Bone marrow smear. Cropped around one cell: 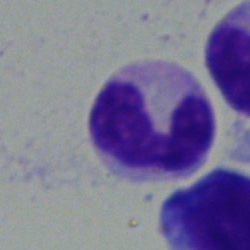Impression — stab cell.